Bone marrow smear — 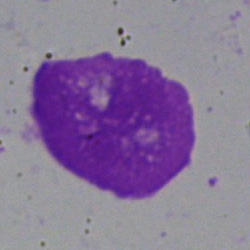The classification is artefact.